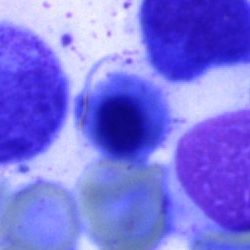Bone marrow aspirate smear, cell at the center — nucleated red cell.